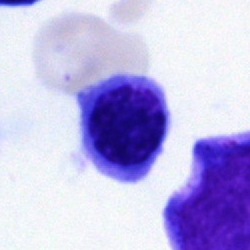

Cell: normoblast.